250×250; bone marrow aspirate smear; cell of interest centered in the field — 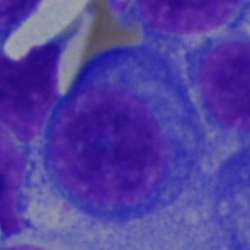Morphology consistent with a plasmacyte.